Bone marrow smear.
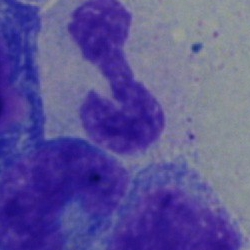Cell at the center identified as a band neutrophil.